Bone marrow smear.
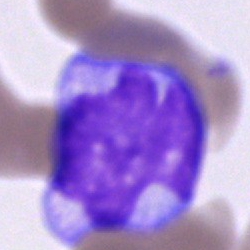
Q: Which cell type is shown here?
A: This is a monocyte.